Bone marrow aspirate smear:
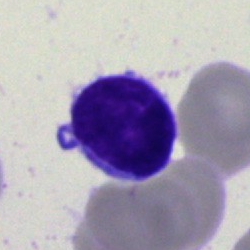

Cell type = lymphocyte.